250 by 250 pixels · bone marrow smear:
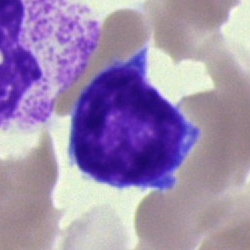

Q: What is shown here?
A: Lymphocyte.